Bone marrow aspirate smear; May-Grünwald-Giemsa/Pappenheim stain.
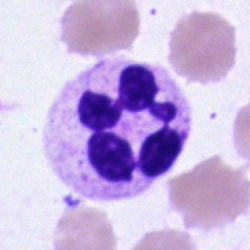
Morphological class: neutrophil (segmented).